Bone marrow aspirate smear. 250×250: 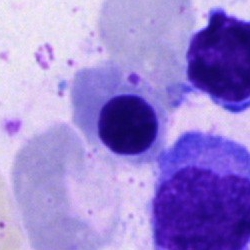

This is a nucleated red blood cell.